Romanowsky stain · peripheral blood smear — 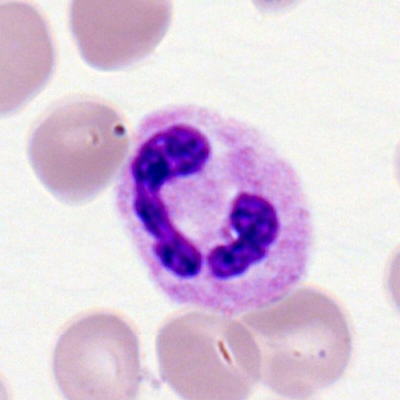
The cell shown is a polymorphonuclear neutrophil.